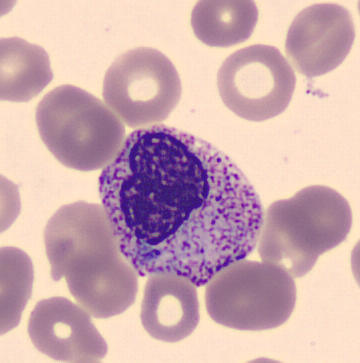
Specimen: peripheral blood smear.
Classification: metamyelocyte.